Peripheral blood film:
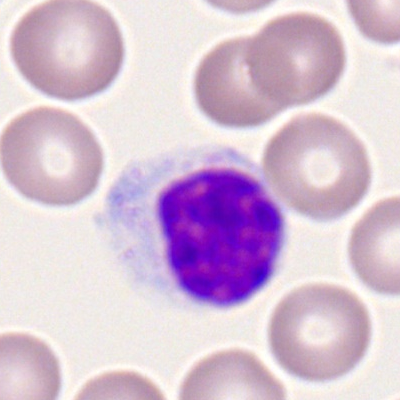Specimen: peripheral blood film.
Cell type: lymphocyte.
Lineage: lymphoid.